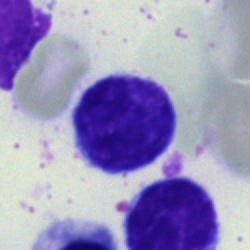

Showing a lymphocyte.